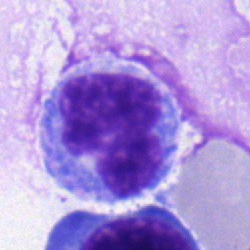Q: What cell is this?
A: This is a monocyte.